MGG-stained; bone marrow aspirate smear — 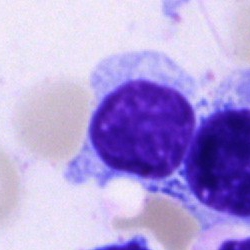 The cell shown is a lymphocyte.